Bone marrow smear.
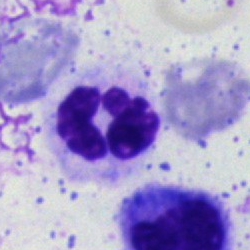Q: Which cell type is shown here?
A: It is a polymorphonuclear neutrophil.